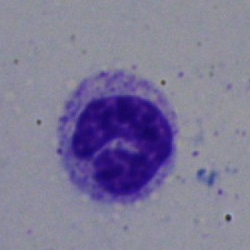
Impression — polymorphonuclear neutrophil.